Bone marrow smear: 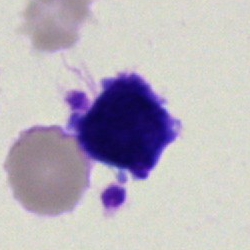
Impression — artefact.